Bone marrow aspirate smear — 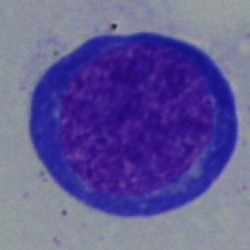The cell is pronormoblast.